250×250 px; bone marrow smear; Pappenheim-stained.
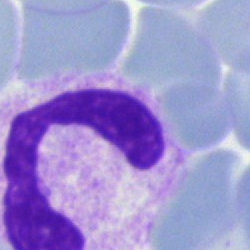 Specimen: bone marrow aspirate smear.
Classification: segmented neutrophil.